May-Grünwald-Giemsa/Pappenheim stain. Bone marrow aspirate smear: 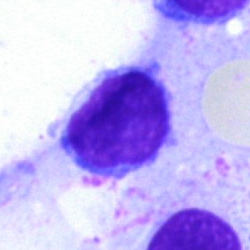

Morphological class = lymphocyte.